Single-cell crop · peripheral blood smear: 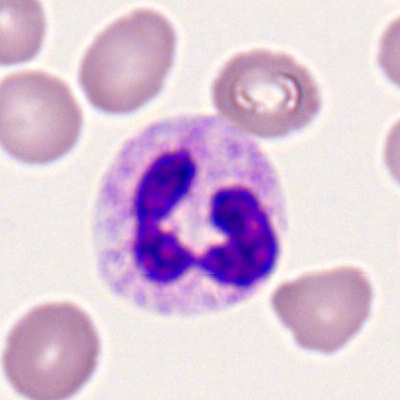Classification = polymorphonuclear neutrophil.